Bone marrow aspirate smear · brightfield microscopy, 40× oil immersion · single-cell crop — 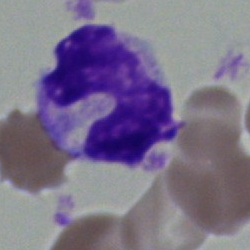Specimen: bone marrow aspirate smear.
Classification: band neutrophil.
Lineage: myeloid.